Bone marrow smear · 250×250: 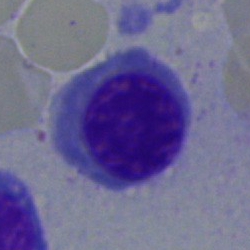 {"cell_type": "erythroblast"}